Cell of interest centered in the field. M8 digital microscope (Precipoint), 100× oil immersion. Peripheral blood film — 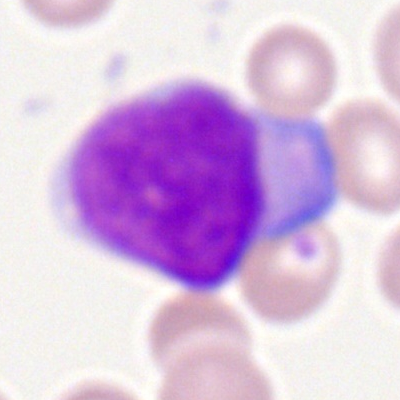Cell type: myeloblast.